Bone marrow aspirate smear:
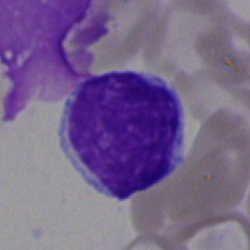
Q: What is the morphological classification of this cell?
A: A lymphocyte.